Bone marrow aspirate smear. Pappenheim-stained
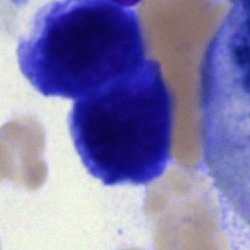

Morphology — erythroblast.